Bone marrow aspirate smear. Cropped around one cell:
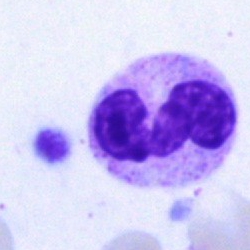
Q: Which cell type is shown here?
A: Segmented neutrophil.